Bone marrow aspirate smear.
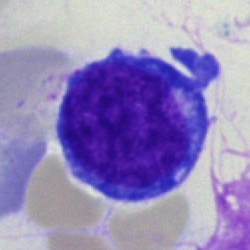

Proerythroblast.